Bone marrow smear: 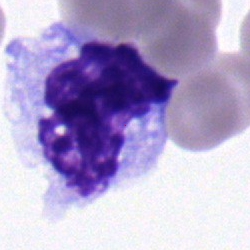 Morphology consistent with a monocyte.